Peripheral blood film — 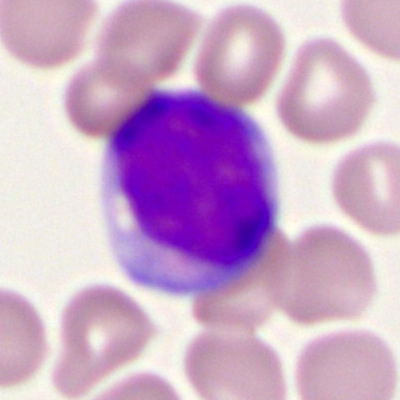
Q: Identify the cell.
A: It is a myeloblast.